Bone marrow smear: 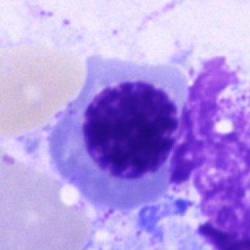 An erythroblast.